Peripheral blood film.
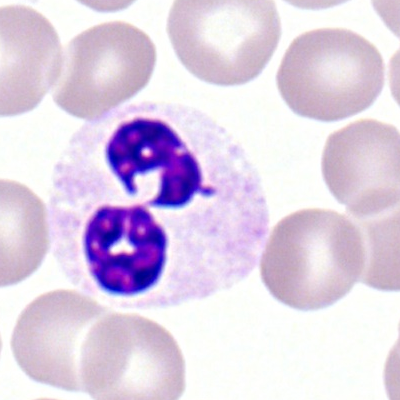 Q: Which cell type is shown here?
A: This is a segmented neutrophil.